MGG-stained; 250×250; bone marrow smear.
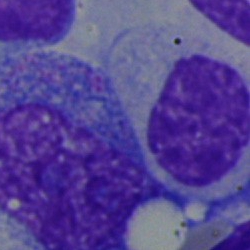
Cell at the center identified as a myelocyte.